Cropped around one cell. May-Grünwald-Giemsa stain. Bone marrow aspirate smear — 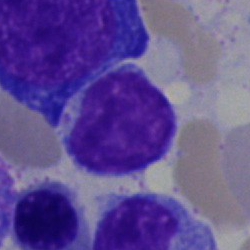
Morphology consistent with a lymphocyte.